Cell of interest centered in the field · bone marrow smear · Pappenheim-stained — 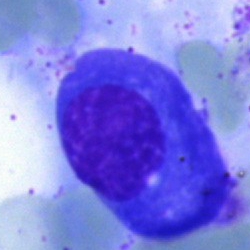

Q: Which cell type is shown here?
A: This is a plasma cell.